Bone marrow aspirate smear.
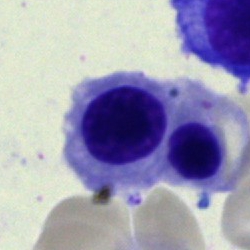{"cell_type": "normoblast", "lineage": "erythroid"}